100× oil immersion; cell of interest centered in the field; peripheral blood smear
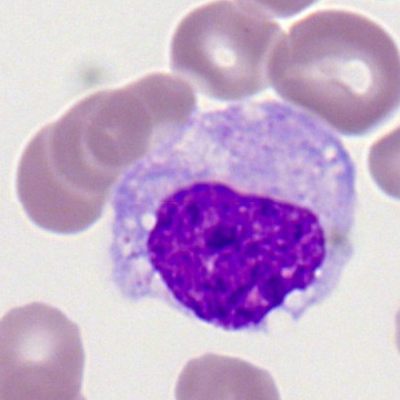Q: Identify the cell.
A: It is a monocyte.